Romanowsky stain. Peripheral blood film: 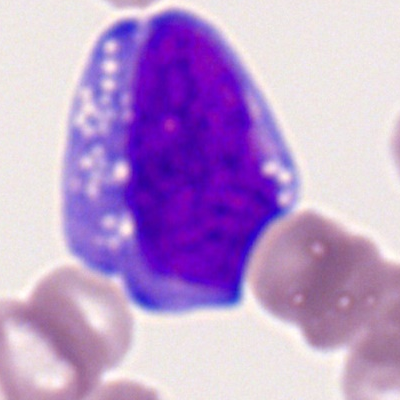
This is a myeloid blast.